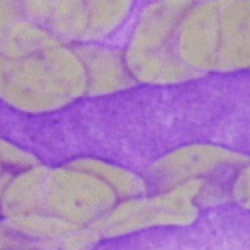
Q: What is shown here?
A: It is an artifact.